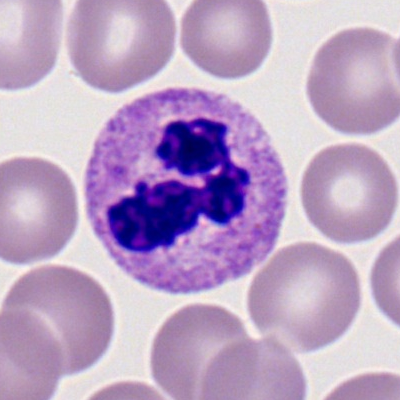 Cell type: segmented neutrophil.